Bone marrow smear · cropped around one cell · Pappenheim-stained — 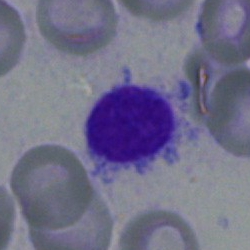
Lymphocyte.